40× oil immersion · bone marrow aspirate smear.
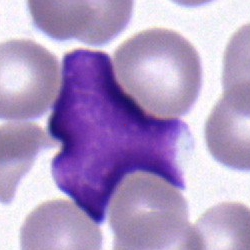 The morphological class is lymphocyte.